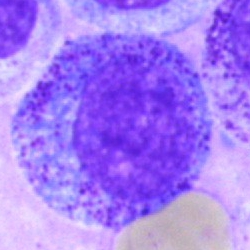Morphology → progranulocyte.